Bone marrow smear: 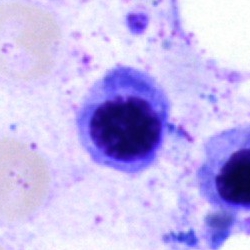

Q: What is shown here?
A: It is an erythroblast.